Cropped around one cell · bone marrow aspirate smear
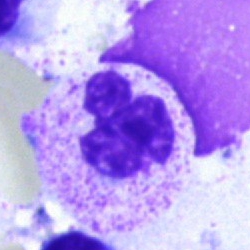 The morphological class is polymorphonuclear neutrophil.